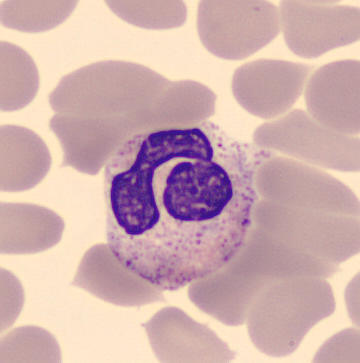

Segmented neutrophil.
Acquisition: Image size 360×363 · peripheral blood smear.